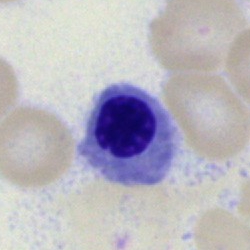Q: What is shown here?
A: Normoblast.